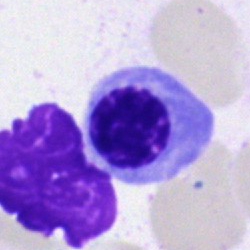
Q: What type of cell is this?
A: A nucleated red blood cell.